Bone marrow smear:
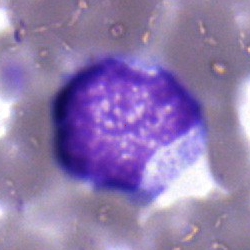
Impression — metamyelocyte.